Bone marrow aspirate smear — 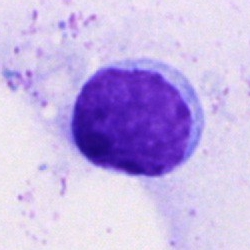Cell at the center identified as a lymphocyte.